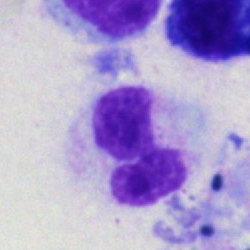

Showing a segmented neutrophil.